Bone marrow smear — 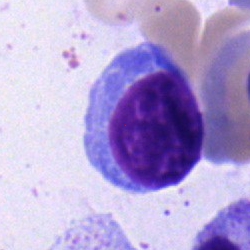Q: What is the morphological classification of this cell?
A: Lymphocyte.